40× oil immersion. Bone marrow smear — 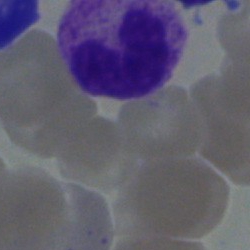
Morphology → stab cell.